Bone marrow aspirate smear. 250 by 250 pixels. 40× oil immersion:
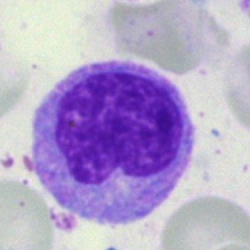Impression → monocyte.